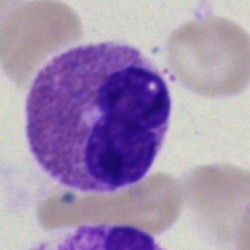Morphology — eosinophil.